Cropped around one cell · bone marrow smear
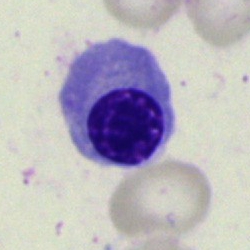 Specimen: bone marrow smear.
Classification: nucleated red cell.
Lineage: erythroid.